Bone marrow aspirate smear: 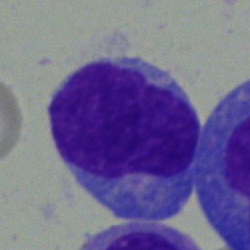
Morphological class = blast.